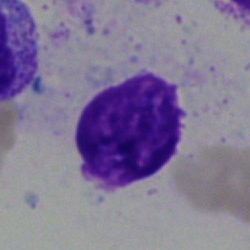Bone marrow aspirate smear, cell at the center — artifact.